Bone marrow smear: 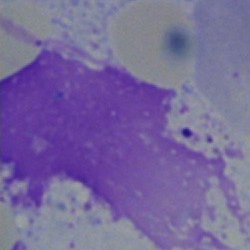
Q: What is shown here?
A: This is an artifact.